Bone marrow smear. Cell of interest centered in the field. Brightfield microscopy, 40× oil immersion — 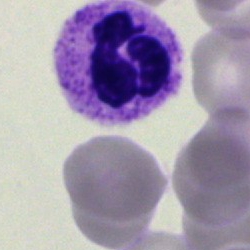The classification is segmented neutrophil.